250×250 px · bone marrow aspirate smear
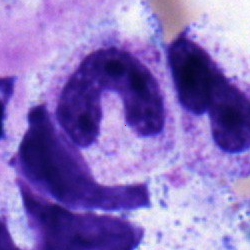 Neutrophil (band).